Bone marrow aspirate smear — 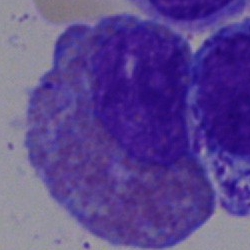 Impression → eosinophilic granulocyte.